Bone marrow smear:
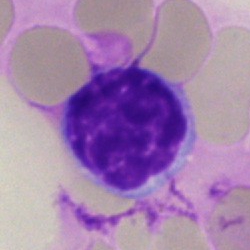Artifact.